Bone marrow aspirate smear — 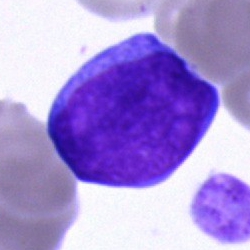

Specimen: bone marrow aspirate smear.
Cell: blast cell.